Peripheral blood film; Romanowsky-stained; 100× oil immersion.
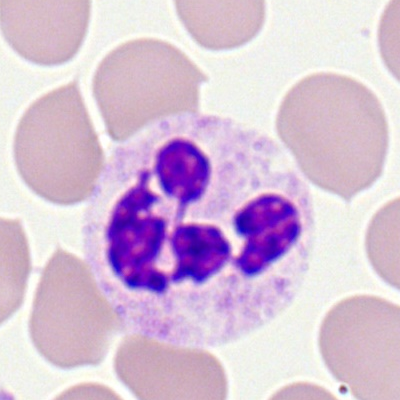{"cell_type": "segmented neutrophil", "lineage": "myeloid"}